40× objective, oil immersion. Bone marrow aspirate smear: 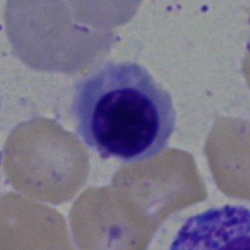 The cell shown is a normoblast.